Bone marrow aspirate smear; 250×250 — 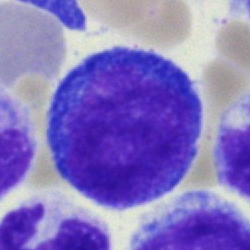
{"cell_type": "progranulocyte", "lineage": "myeloid"}